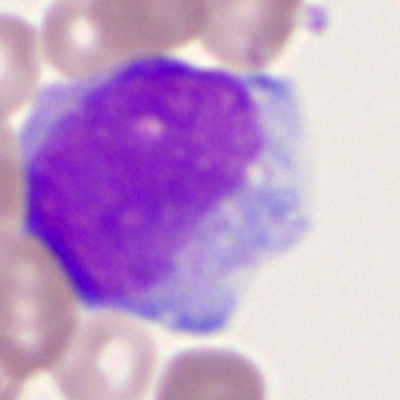
Classification — myeloblast.